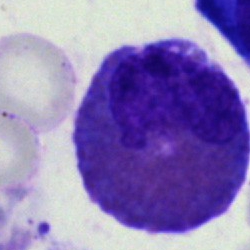This is an eosinophil.